Bone marrow aspirate smear. 250×250 px — 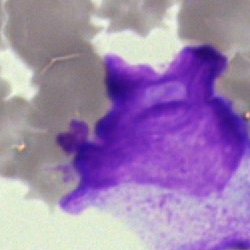Specimen: bone marrow smear.
Cell type: blast.